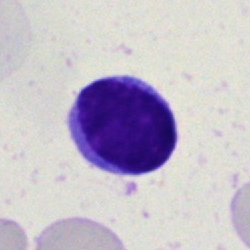

Specimen: bone marrow smear.
Classification: lymphocyte.
Lineage: lymphoid.